Bone marrow aspirate smear; 40× oil immersion; May-Grünwald-Giemsa stain
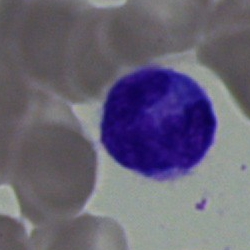

Specimen: bone marrow aspirate smear.
Cell: monocyte.